Single-cell crop. Brightfield microscopy, 40× oil immersion. Bone marrow aspirate smear:
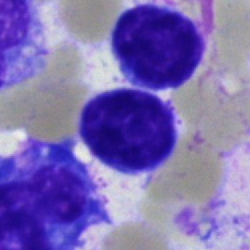 {"cell_type": "lymphocyte"}